Bone marrow aspirate smear:
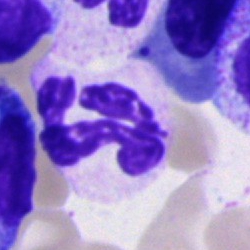{"cell_type": "polymorphonuclear neutrophil"}